Single-cell crop. Bone marrow smear:
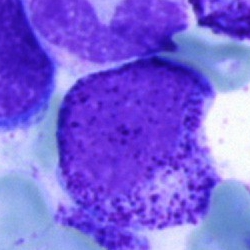Q: Identify the cell.
A: A promyelocyte.